Bone marrow smear. Single-cell crop
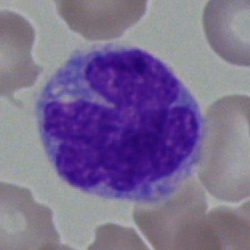
Q: What cell is this?
A: Monocyte.